Brightfield, 40× oil-immersion objective; May-Grünwald-Giemsa stain; bone marrow aspirate smear:
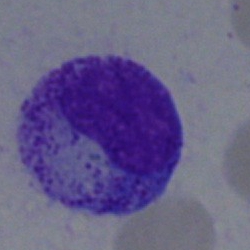
Morphological class — myelocyte.